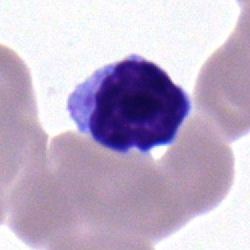
Q: Which cell type is shown here?
A: This is a lymphocyte.